Bone marrow smear; 40× oil immersion; 250 by 250 pixels:
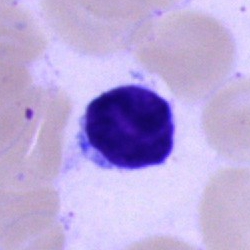Cell type — lymphocyte.